Bone marrow aspirate smear; May-Grünwald-Giemsa stain:
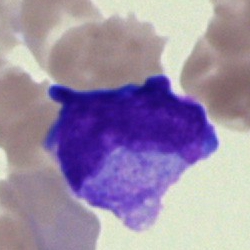

Specimen: bone marrow aspirate smear.
Cell type: blast.